Bone marrow aspirate smear:
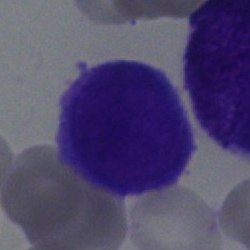

Specimen: bone marrow aspirate smear.
Cell: blast.